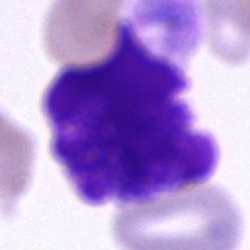Specimen: bone marrow smear.
Cell: artifact.